Bone marrow aspirate smear; cropped around one cell — 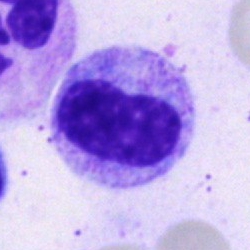 Q: Which cell type is shown here?
A: This is a metamyelocyte.